Bone marrow aspirate smear:
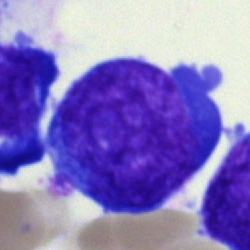 Impression — blast cell.